Bone marrow aspirate smear — 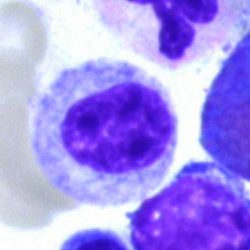Q: What is shown here?
A: This is a myelocyte.